Field centered on one cell · bone marrow smear: 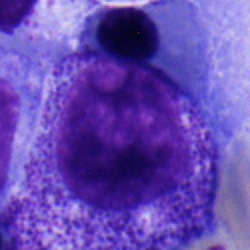 Morphology consistent with a myelocyte.